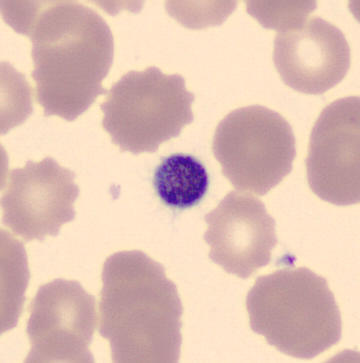

Q: What is shown here?
A: A platelet.